May-Grünwald-Giemsa/Pappenheim stain · bone marrow aspirate smear · cropped around one cell
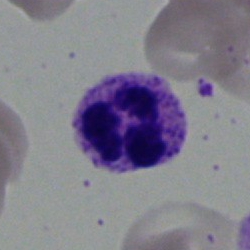
Cell: polymorphonuclear neutrophil.